Bone marrow aspirate smear; cell of interest centered in the field; 40× oil immersion — 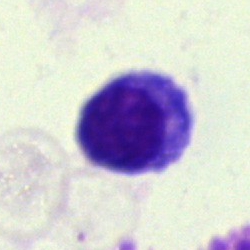

The classification is lymphocyte.